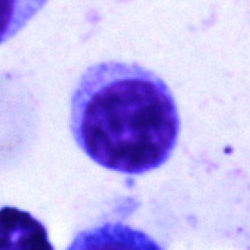

Specimen: bone marrow aspirate smear.
Cell: lymphocyte.